Bone marrow aspirate smear: 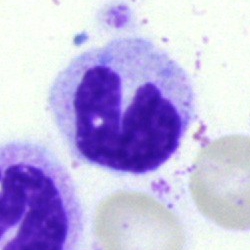Impression — band-form neutrophil.